Bone marrow smear: 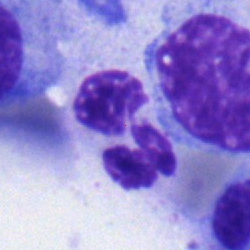Cell: segmented neutrophil.